Bone marrow aspirate smear:
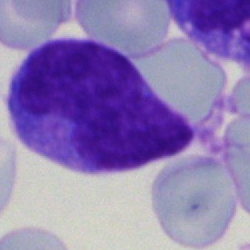
Specimen: bone marrow smear.
Cell type: blast.